Bone marrow smear.
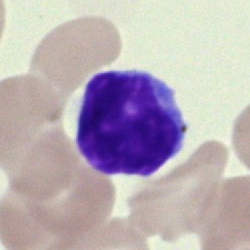 Morphological class: lymphocyte.